40× oil immersion · bone marrow smear
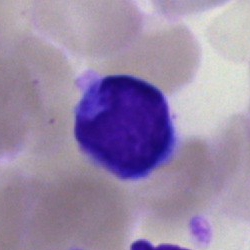Classification = lymphocyte.